Bone marrow smear: 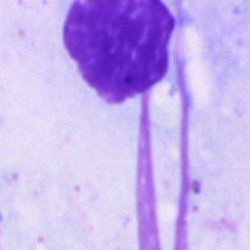 An artifact.